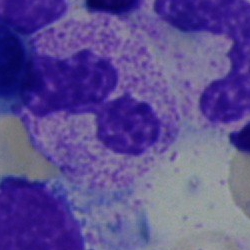

Showing a neutrophil (segmented).